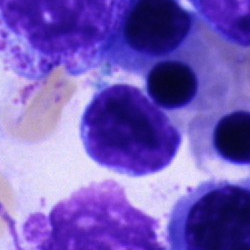Morphology → lymphocyte.